Bone marrow smear.
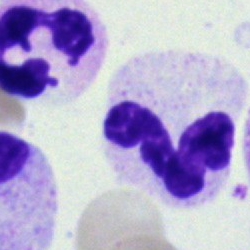
The cell shown is a polymorphonuclear neutrophil.